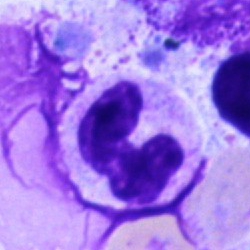Q: What is the morphological classification of this cell?
A: Polymorphonuclear neutrophil.